Bone marrow smear
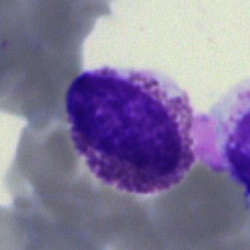This is an eosinophilic granulocyte.